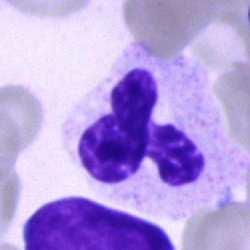

Specimen: bone marrow smear.
Cell: segmented neutrophil.